Single-cell crop; peripheral blood film; Romanowsky-type stain: 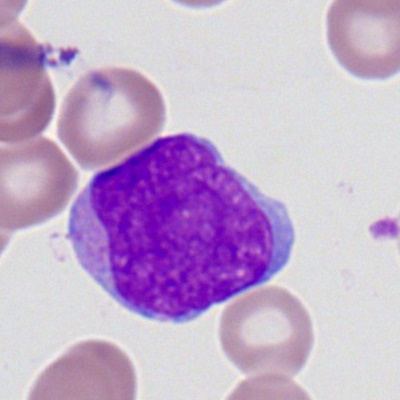

Cell at the center identified as a myeloblast.